40× oil immersion · image size 250×250 · bone marrow aspirate smear: 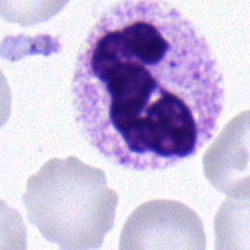Morphological class: neutrophil (segmented).